Bone marrow aspirate smear:
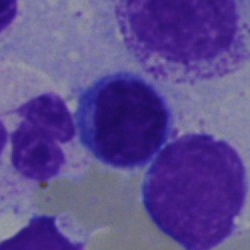 Impression → lymphocyte.